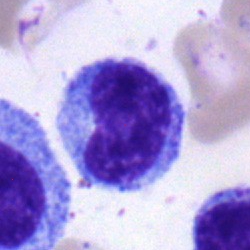 {"cell_type": "progranulocyte", "lineage": "myeloid"}